Bone marrow aspirate smear: 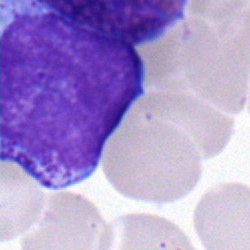 Morphology → progranulocyte.